Bone marrow smear. Brightfield microscopy, 40× oil immersion. Image size 250×250: 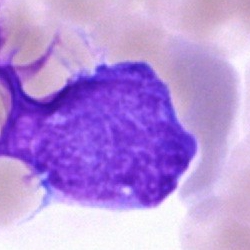
Cell at the center identified as an artefact.